Peripheral blood smear
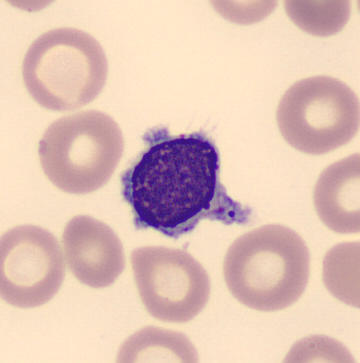 Identified as a lymphocyte.